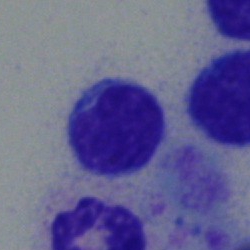
The cell type is lymphocyte.